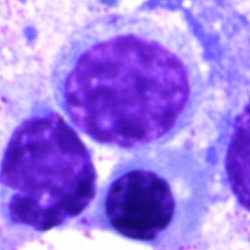

A lymphocyte.